Peripheral blood smear:
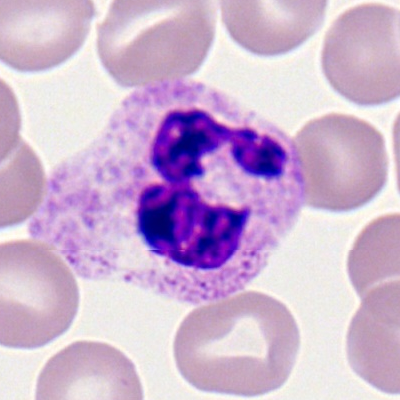 Showing a neutrophil (segmented).